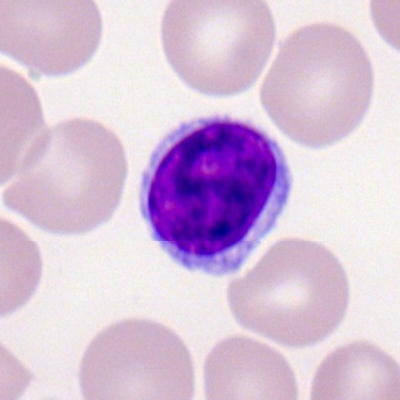{"cell_type": "lymphocyte", "lineage": "lymphoid"}